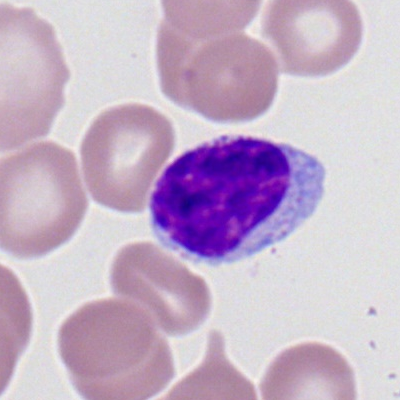 A lymphocyte.